Image size 250×250 · bone marrow smear.
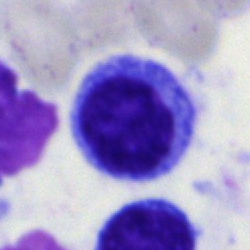Cell = unidentifiable cell.